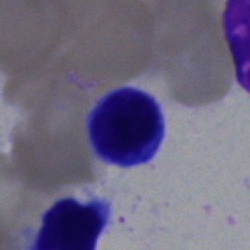
Single-cell crop from a bone marrow smear: lymphocyte.